Bone marrow aspirate smear.
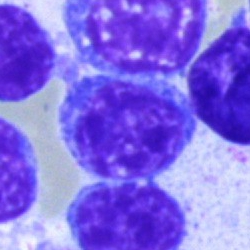
Showing a lymphocyte.